Bone marrow smear · 250 by 250 pixels: 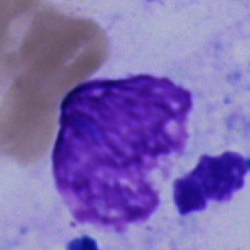

Showing an artifact.